Bone marrow smear:
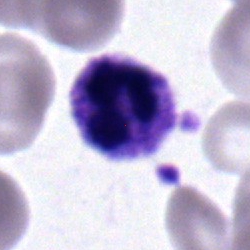Specimen: bone marrow aspirate smear.
Morphological class: polymorphonuclear neutrophil.
Lineage: myeloid.